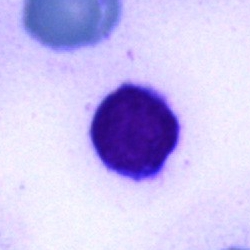
This is a lymphocyte.